Bone marrow aspirate smear: 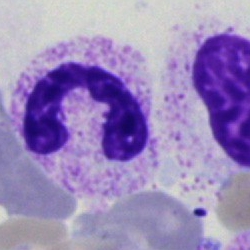
Segmented neutrophil.